Bone marrow smear: 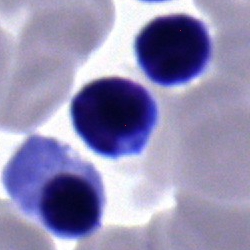

Showing a lymphocyte.